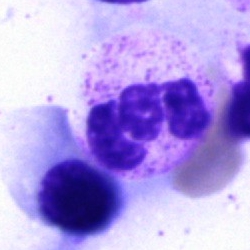Bone marrow aspirate smear, cell at the center — polymorphonuclear neutrophil.